Bone marrow aspirate smear.
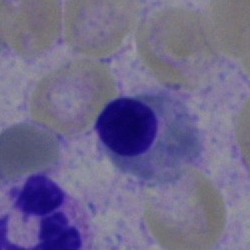Morphology → erythroblast.